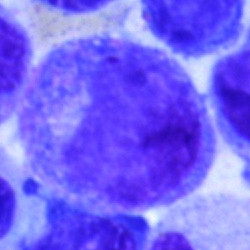 Bone marrow aspirate smear, cell at the center — promyelocyte.